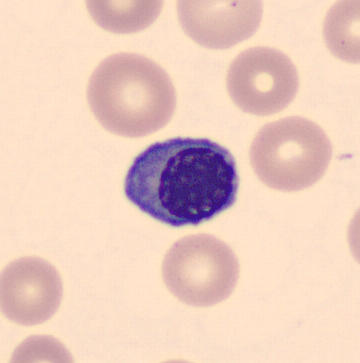

Preparation: 360×363 · peripheral blood smear · single-cell crop.
Morphological class = nucleated red blood cell.